Peripheral blood film; field centered on one cell
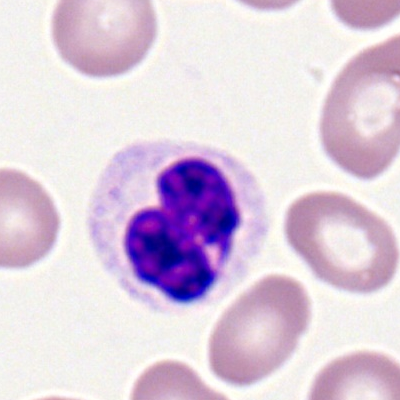{"cell_type": "neutrophil (segmented)"}